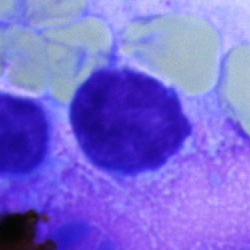
An artefact.